Bone marrow smear.
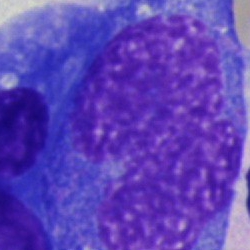Q: What is shown here?
A: It is an artefact.